Bone marrow aspirate smear · MGG-stained.
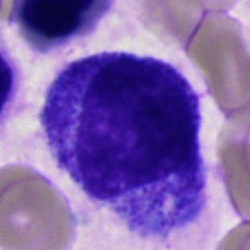
Specimen: bone marrow smear.
Cell type: promyelocyte.
Lineage: myeloid.